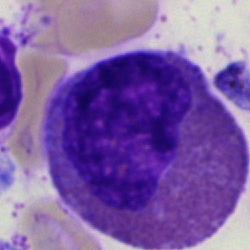 Single-cell crop from a bone marrow smear: eosinophilic granulocyte.